Bone marrow smear:
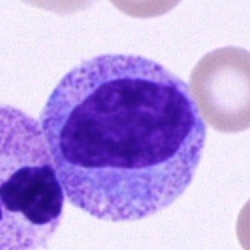Impression → myelocyte.